Bone marrow aspirate smear · 40× objective, oil immersion · single-cell crop: 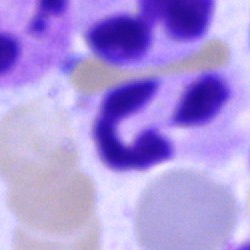
Classification: segmented neutrophil.